Bone marrow smear
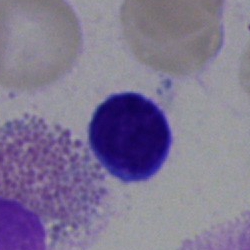

{"cell_type": "lymphocyte"}